40× objective, oil immersion. Bone marrow smear. May-Grünwald-Giemsa stain.
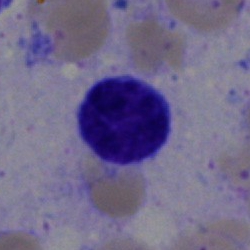 Morphology consistent with a lymphocyte.